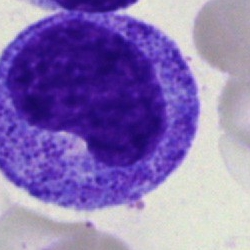
Showing a metamyelocyte.